250 by 250 pixels; bone marrow aspirate smear; field centered on one cell: 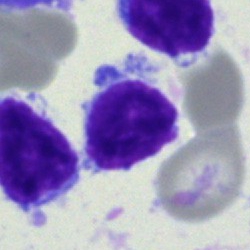
Cell at the center identified as a lymphocyte.